Bone marrow smear: 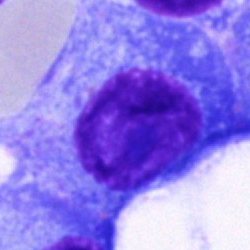
Specimen: bone marrow aspirate smear.
Morphological class: plasmacyte.
Lineage: lymphoid.